Bone marrow smear. 250×250:
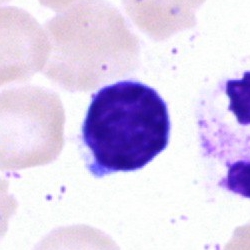 Classification = lymphocyte.